MGG-stained. Bone marrow aspirate smear:
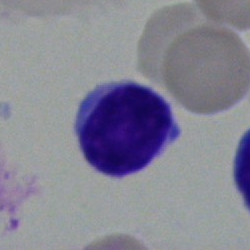

Morphology consistent with a lymphocyte.